40× oil immersion. Bone marrow smear:
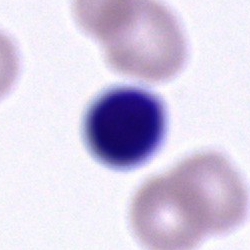

Classification — lymphocyte.